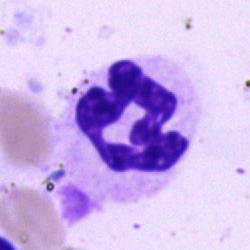Cell type — neutrophil (segmented).